Bone marrow aspirate smear
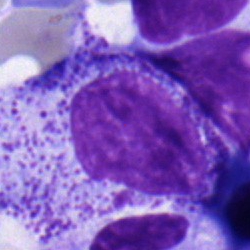 Cell at the center identified as a myelocyte.